Bone marrow smear.
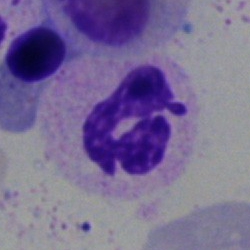
Morphology → polymorphonuclear neutrophil.